400 by 400 pixels · Romanowsky-stained · peripheral blood film: 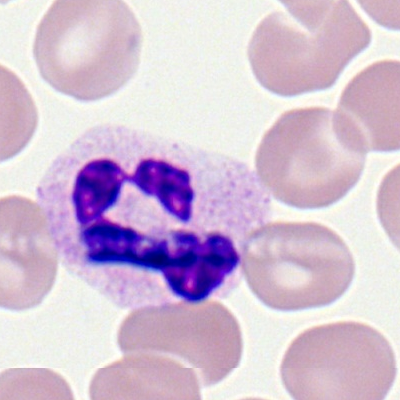
Specimen: peripheral blood film.
Classification: neutrophil (segmented).
Lineage: myeloid.